Bone marrow aspirate smear — 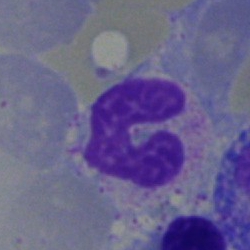

Q: Which cell type is shown here?
A: Stab cell.